Bone marrow aspirate smear: 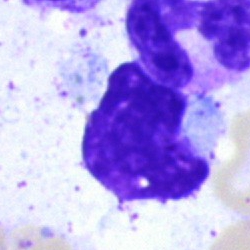
Impression — artifact.